Bone marrow smear:
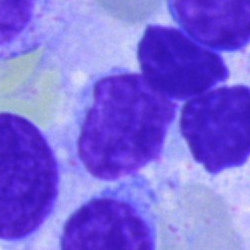Showing a lymphocyte.